May-Grünwald-Giemsa/Pappenheim stain · bone marrow aspirate smear · cell of interest centered in the field: 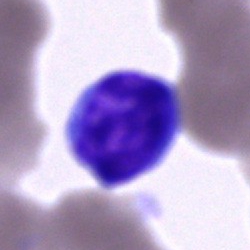{"cell_type": "lymphocyte"}